MGG-stained; bone marrow aspirate smear
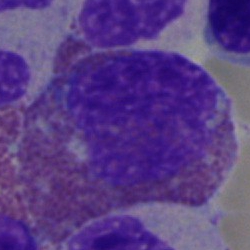
Morphology — eosinophil.